Brightfield, 40× oil-immersion objective; May-Grünwald-Giemsa stain; bone marrow smear — 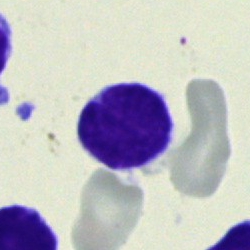
Showing a lymphocyte.